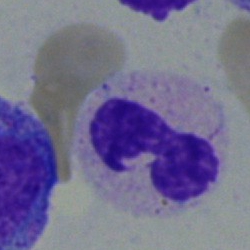

Classification = segmented neutrophil.